Image size 250×250. Bone marrow smear. Cell of interest centered in the field.
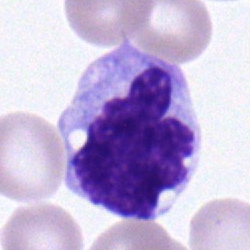
Q: What is the morphological classification of this cell?
A: This is a monocyte.